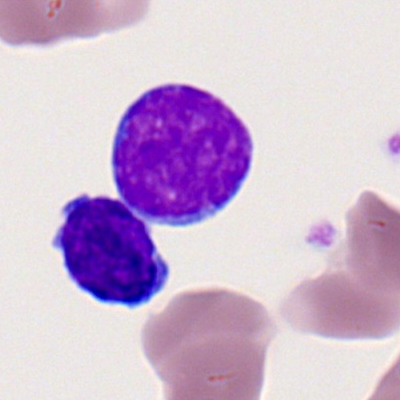Morphology → lymphocyte.